Bone marrow smear. 40× oil immersion — 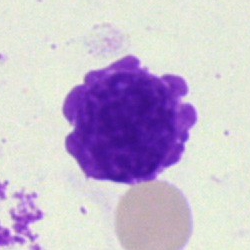
Q: What is shown here?
A: An artefact.